Bone marrow smear — 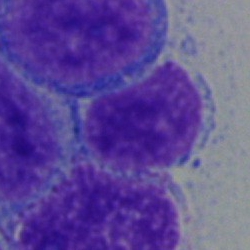 Q: What is shown here?
A: This is a lymphocyte.